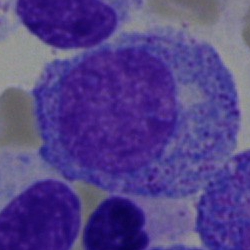
Q: What cell is this?
A: Promyelocyte.